Peripheral blood smear; cell of interest centered in the field: 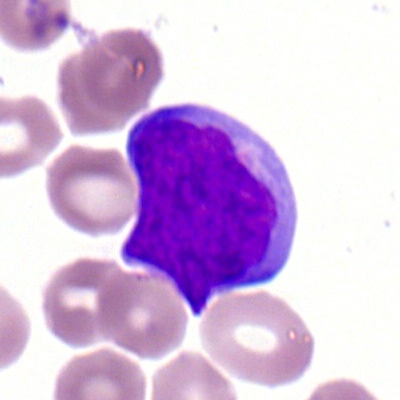

Cell type — myeloid blast.